Bone marrow smear: 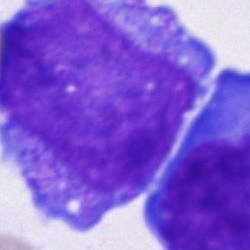 Specimen: bone marrow aspirate smear.
Cell: blast cell.